Bone marrow smear
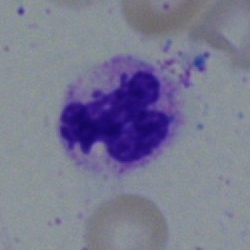Morphological class = polymorphonuclear neutrophil.